Field centered on one cell; bone marrow aspirate smear
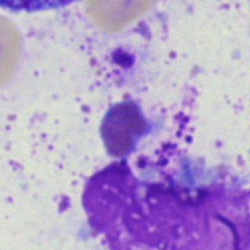

Artefact.